Bone marrow smear. Cropped around one cell:
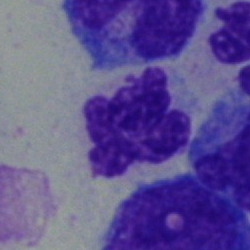
Impression — neutrophil (segmented).